Bone marrow smear · cell of interest centered in the field: 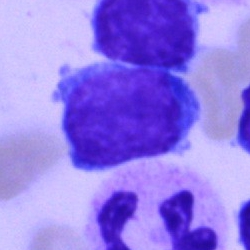 Showing a lymphocyte.